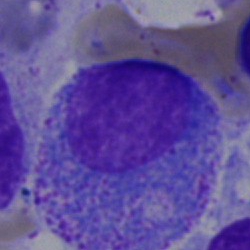Specimen: bone marrow smear.
Cell: promyelocyte.
Lineage: myeloid.